Bone marrow aspirate smear — 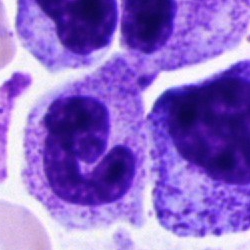 Specimen: bone marrow smear.
Cell type: segmented neutrophil.
Lineage: myeloid.